Bone marrow aspirate smear. May-Grünwald-Giemsa/Pappenheim stain. 40× oil immersion:
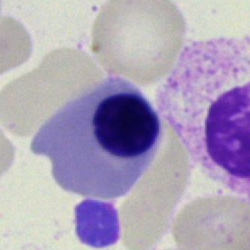

Showing a nucleated red cell.